Bone marrow aspirate smear
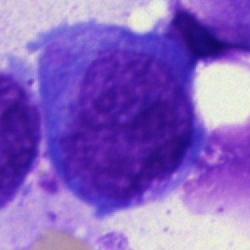
Artefact.